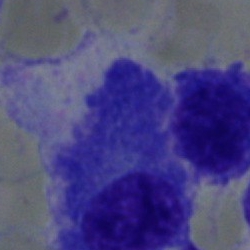

Impression — plasma cell.